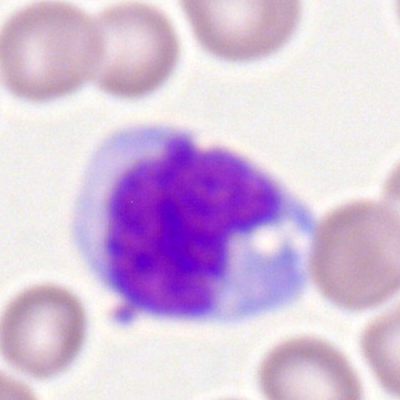
{"cell_type": "monocyte"}